Bone marrow aspirate smear.
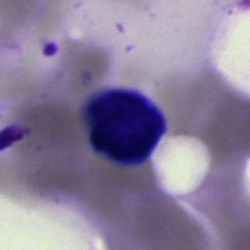
Morphology → artefact.